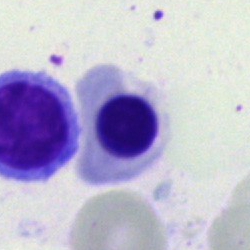 A normoblast.